Bone marrow aspirate smear.
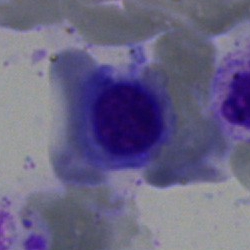
Impression — nucleated red cell.